Peripheral blood film — 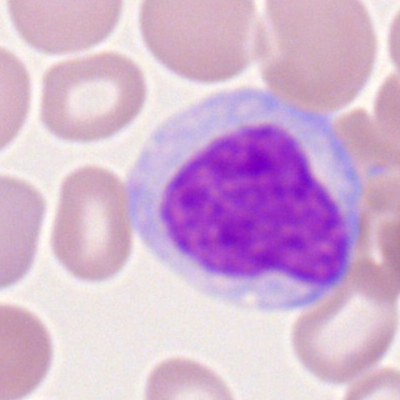The cell shown is a monocyte.